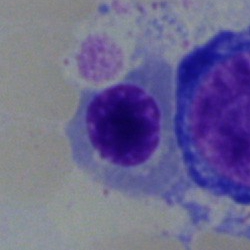Q: Which cell type is shown here?
A: This is a nucleated red cell.